Bone marrow aspirate smear.
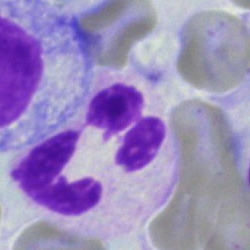

Q: What is the morphological classification of this cell?
A: It is a segmented neutrophil.